Bone marrow aspirate smear; 250 by 250 pixels; 40× oil immersion.
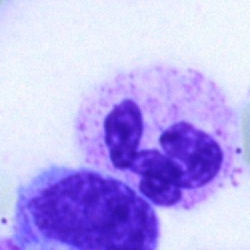

Specimen: bone marrow aspirate smear.
Cell: polymorphonuclear neutrophil.
Lineage: myeloid.